Bone marrow aspirate smear
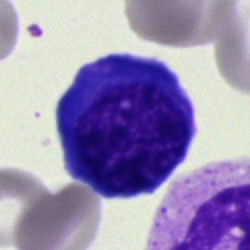Q: What is shown here?
A: It is a normoblast.